Bone marrow aspirate smear. Cell of interest centered in the field.
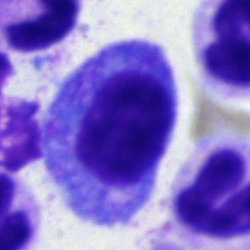
{"cell_type": "promyelocyte"}